Bone marrow aspirate smear.
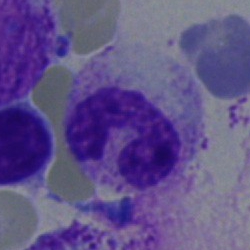

Q: Which cell type is shown here?
A: Neutrophil (band).